Bone marrow smear — 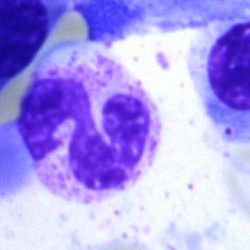A segmented neutrophil.